Bone marrow smear; 250×250:
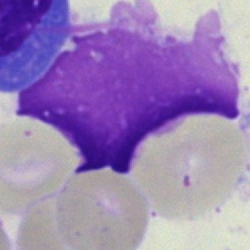Classification: artefact.